Bone marrow aspirate smear · cropped around one cell.
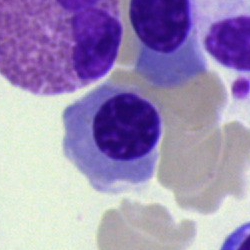

An erythroblast.